250 by 250 pixels. Bone marrow smear.
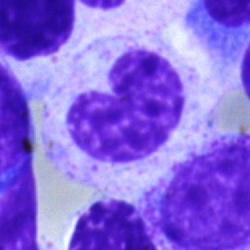Showing a metamyelocyte.